May-Grünwald-Giemsa stain · bone marrow aspirate smear.
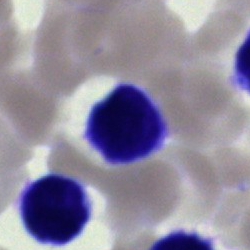
Lymphocyte.